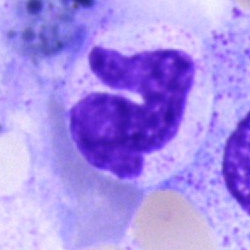Cell type: band-form neutrophil.